Bone marrow aspirate smear; May-Grünwald-Giemsa stain:
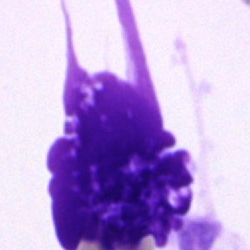

An artefact.